Bone marrow aspirate smear.
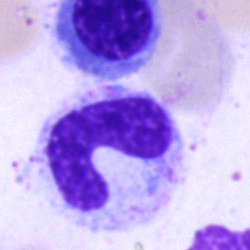Band neutrophil.